Bone marrow smear; cropped around one cell — 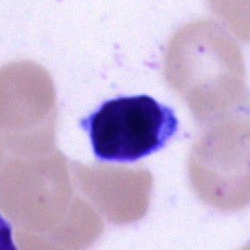
Cell type — lymphocyte.